Peripheral blood film:
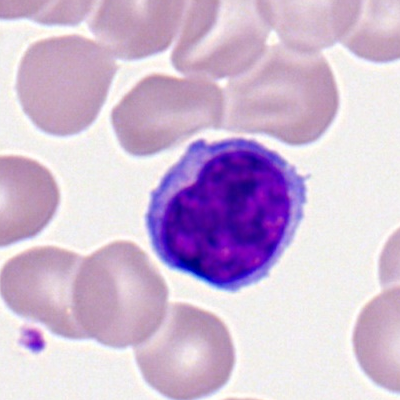
Morphology — typical lymphocyte.